Bone marrow aspirate smear:
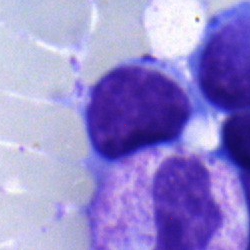
Q: What type of cell is this?
A: It is a lymphocyte.